Bone marrow aspirate smear:
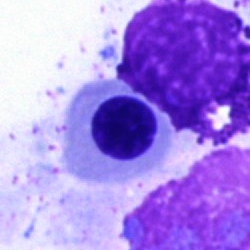
Specimen: bone marrow smear.
Cell: normoblast.
Lineage: erythroid.